250×250 · bone marrow smear
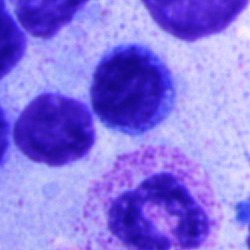 Lymphocyte.